Peripheral blood film · Romanowsky-stained: 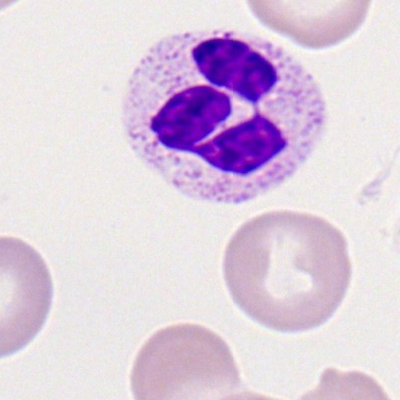
The cell shown is a neutrophil (segmented).